Bone marrow aspirate smear — 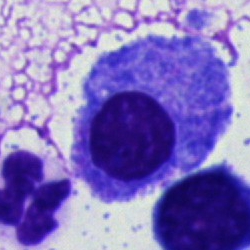

Cell: plasmacyte.